Bone marrow smear:
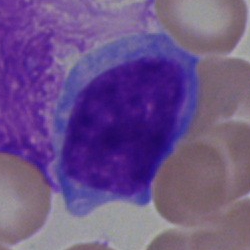 Cell type — blast.